Bone marrow smear: 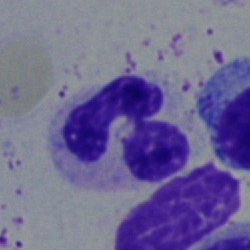 Morphological class = polymorphonuclear neutrophil.